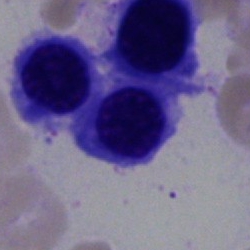

Specimen: bone marrow smear.
Cell type: erythroblast.
Lineage: erythroid.